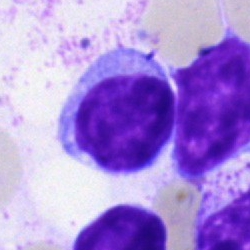 This is a lymphocyte.